Bone marrow smear — 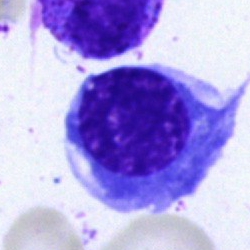

Specimen: bone marrow smear.
Cell type: nucleated red blood cell.